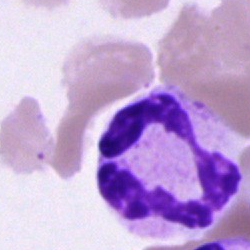 Bone marrow smear showing a segmented neutrophil.